Bone marrow aspirate smear:
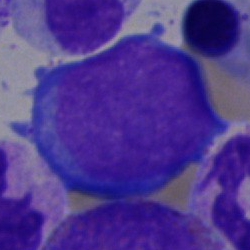Specimen: bone marrow smear.
Classification: pronormoblast.
Lineage: erythroid.